Bone marrow smear: 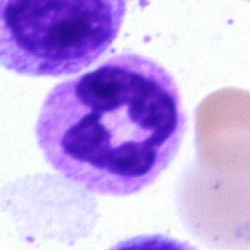
Morphology → segmented neutrophil.